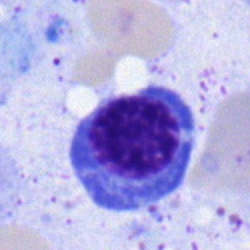Q: What is the morphological classification of this cell?
A: A nucleated red blood cell.